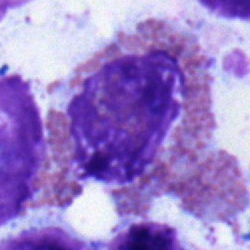
Cell at the center identified as an eosinophilic granulocyte.